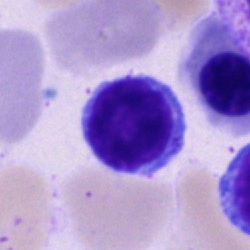Morphology consistent with a lymphocyte.